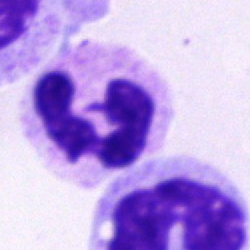

A polymorphonuclear neutrophil on a bone marrow smear.